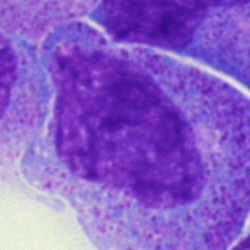
Q: What type of cell is this?
A: Progranulocyte.